Field centered on one cell; peripheral blood smear:
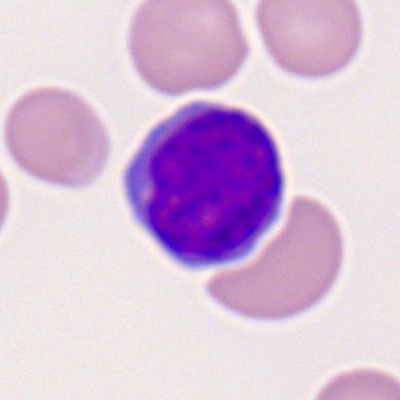
Q: Identify the cell.
A: A typical lymphocyte.